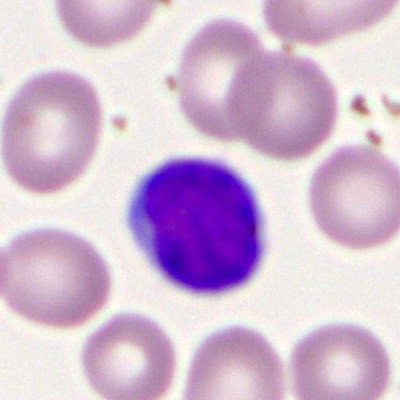Specimen: peripheral blood film.
Morphological class: typical lymphocyte.